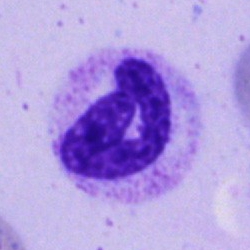Impression — segmented neutrophil.